Bone marrow aspirate smear.
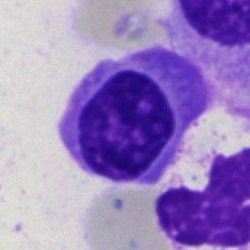
Morphological class: plasma cell.